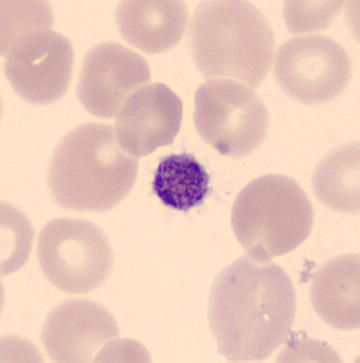
Morphology → thrombocyte.

Acquisition: Peripheral blood smear.